Bone marrow smear.
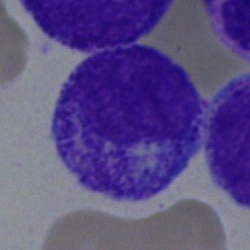 Classification = myelocyte.